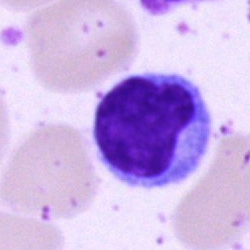
{"cell_type": "lymphocyte"}